Bone marrow aspirate smear. May-Grünwald-Giemsa stain
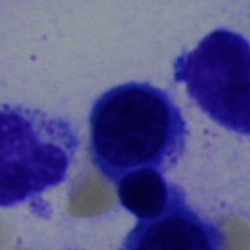

Specimen: bone marrow aspirate smear.
Cell type: normoblast.
Lineage: erythroid.